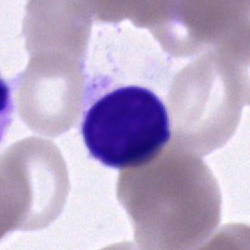Morphology consistent with a lymphocyte.